Bone marrow smear. 40× objective, oil immersion:
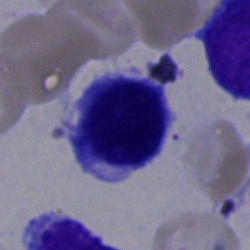 Cell at the center identified as a normoblast.